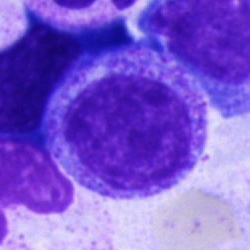Classification: myelocyte.